Image size 250×250; Pappenheim-stained; bone marrow smear: 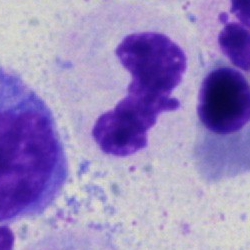

Morphological class: neutrophil (segmented).